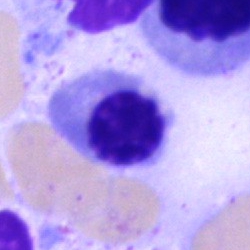

Specimen: bone marrow aspirate smear.
Morphological class: normoblast.
Lineage: erythroid.